Bone marrow smear. Single-cell crop.
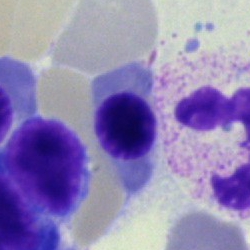
Specimen: bone marrow aspirate smear.
Cell type: nucleated red blood cell.
Lineage: erythroid.